Pappenheim-stained · bone marrow smear — 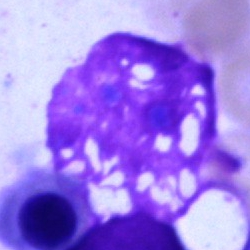 An artefact.